Bone marrow smear:
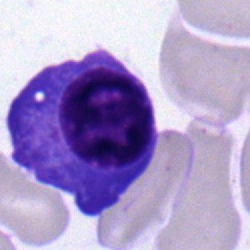

Cell at the center identified as a plasmacyte.